250 by 250 pixels. Bone marrow aspirate smear: 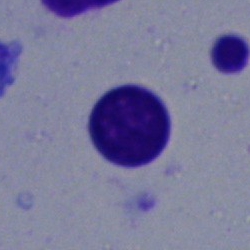
Cell: lymphocyte.